Bone marrow smear · May-Grünwald-Giemsa/Pappenheim stain — 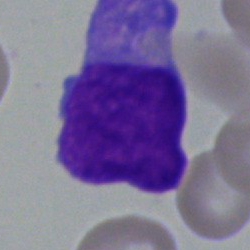
Q: What type of cell is this?
A: Blast.